250 by 250 pixels · bone marrow aspirate smear — 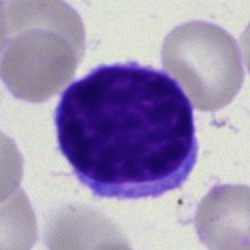 Specimen: bone marrow smear.
Cell: lymphocyte.
Lineage: lymphoid.